Bone marrow smear.
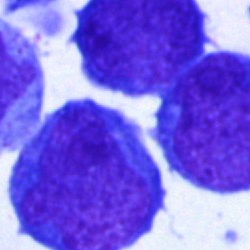 Specimen: bone marrow aspirate smear.
Morphological class: blast cell.